Bone marrow aspirate smear:
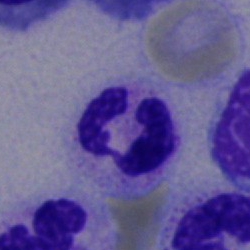

{"cell_type": "neutrophil (segmented)", "lineage": "myeloid"}